Bone marrow aspirate smear. Pappenheim-stained. 40× oil immersion:
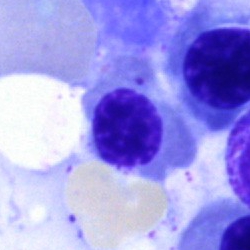Cell at the center identified as a normoblast.